40× oil immersion · bone marrow aspirate smear.
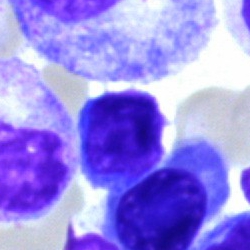

Classification — lymphocyte.